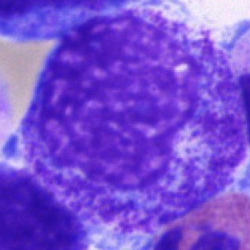 Q: What is the morphological classification of this cell?
A: Promyelocyte.